Bone marrow smear — 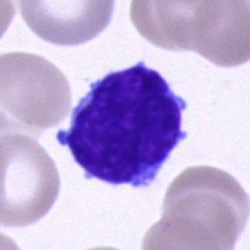

Showing a lymphocyte.